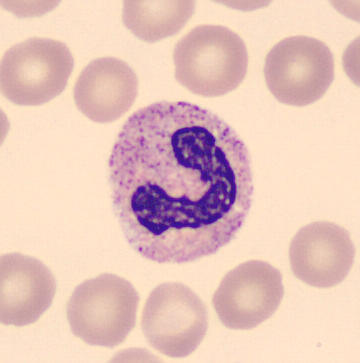

Cell at the center identified as a band neutrophil.
Preparation: Peripheral blood film; 360×363 px; imaged on a CellaVision DM96 analyser.